Bone marrow smear
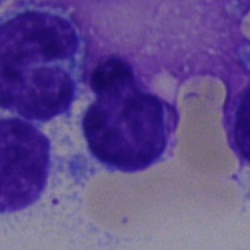
Morphology consistent with a lymphocyte.